Bone marrow aspirate smear
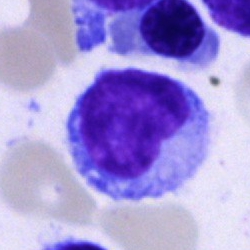 Impression → lymphocyte.